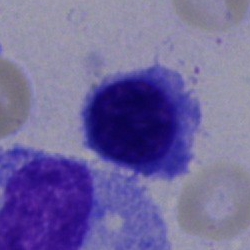

A nucleated red blood cell.